Bone marrow smear — 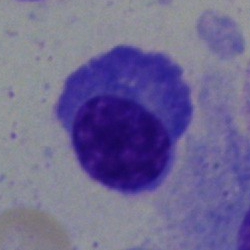Impression → plasmacyte.